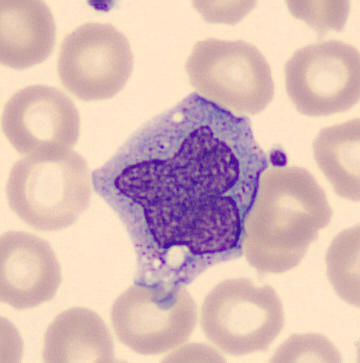 Morphology consistent with a monocyte.